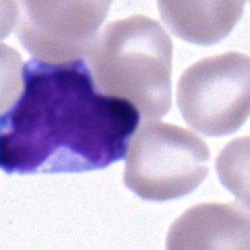 {"cell_type": "lymphocyte"}